MGG-stained · cell of interest centered in the field · bone marrow aspirate smear: 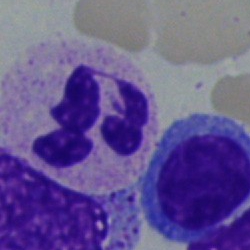The cell shown is a segmented neutrophil.